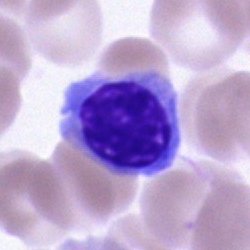 Cell = nucleated red blood cell.